Bone marrow smear — 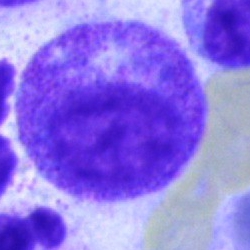
Morphological class = myelocyte.